40× objective, oil immersion · bone marrow smear · MGG-stained.
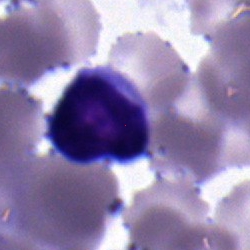Morphology consistent with a lymphocyte.